Bone marrow smear.
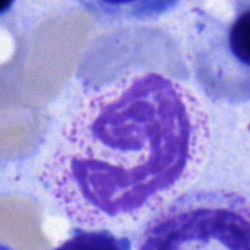

Morphology consistent with a neutrophil (segmented).